Bone marrow smear · 250×250 · cropped around one cell — 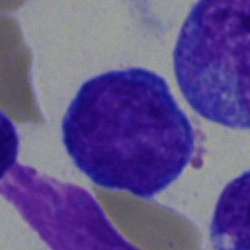Showing a blast.